Bone marrow aspirate smear; brightfield microscopy, 40× oil immersion
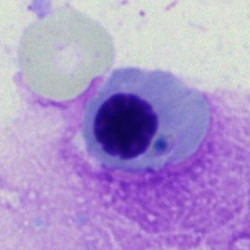 {"cell_type": "normoblast", "lineage": "erythroid"}